Bone marrow aspirate smear: 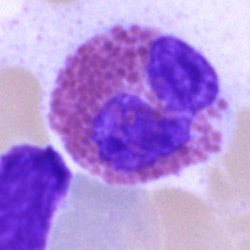
Specimen: bone marrow aspirate smear.
Classification: eosinophilic granulocyte.